Bone marrow smear · 250×250 · 40× oil immersion:
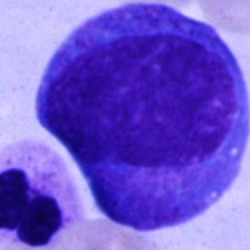

{"cell_type": "blast"}